Peripheral blood film. Cropped around one cell:
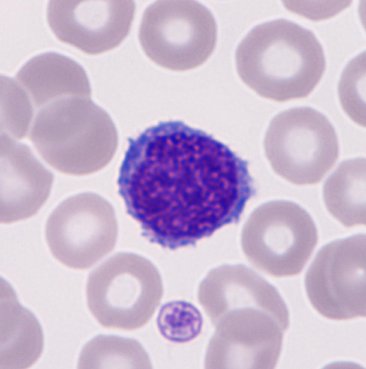This is a lymphocyte.